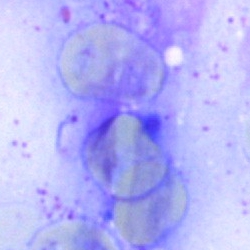
Q: What is shown here?
A: This is an artefact.